Bone marrow smear: 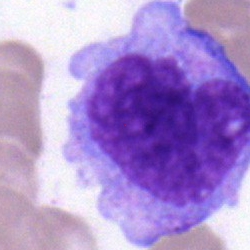 {"cell_type": "monocyte", "lineage": "myeloid"}